Bone marrow aspirate smear
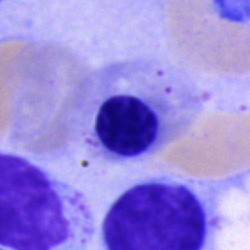
Cell: normoblast.